Brightfield, 40× oil-immersion objective · bone marrow smear · cropped around one cell
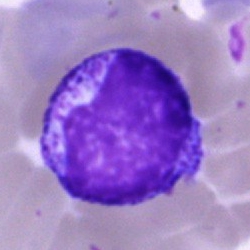

This is a myelocyte.